May-Grünwald-Giemsa stain · cell of interest centered in the field · bone marrow aspirate smear
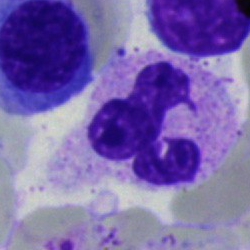Cell — neutrophil (segmented).